Bone marrow smear — 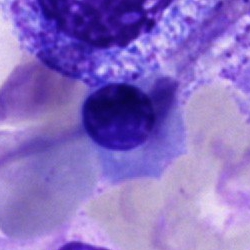

The morphological class is erythroblast.